Peripheral blood film
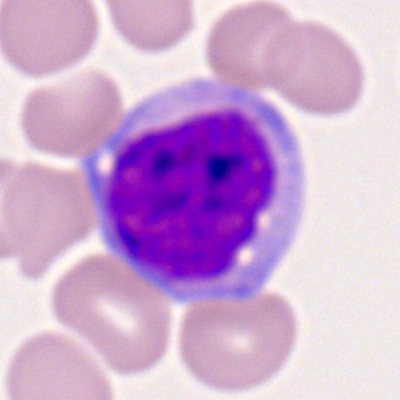 A monocyte.